Field centered on one cell. 250×250. Bone marrow smear.
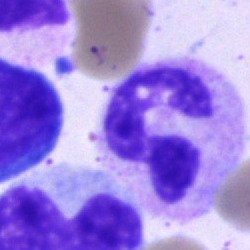
{"cell_type": "segmented neutrophil", "lineage": "myeloid"}